Bone marrow aspirate smear. 40× oil immersion:
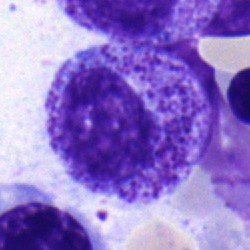

Cell: myelocyte.